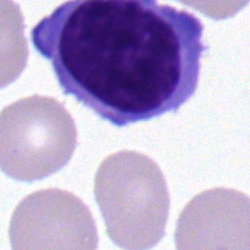 Specimen: bone marrow aspirate smear.
Cell type: lymphocyte.
Lineage: lymphoid.